Peripheral blood film:
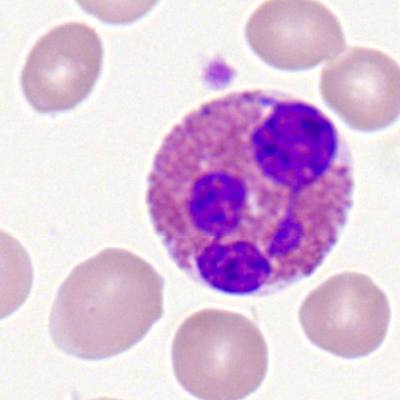Morphological class: eosinophil.